Bone marrow aspirate smear — 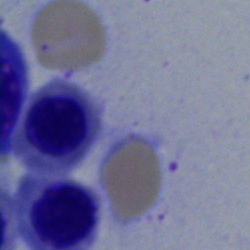Morphology consistent with a normoblast.